Bone marrow smear: 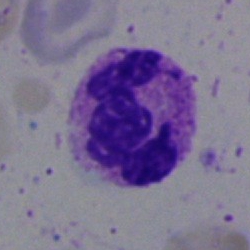{"cell_type": "polymorphonuclear neutrophil"}